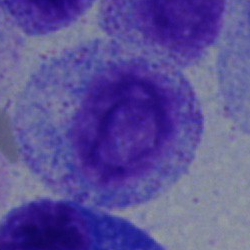
The cell is myelocyte.